Bone marrow aspirate smear
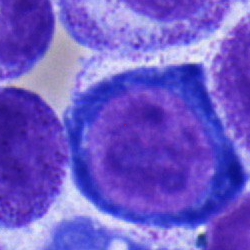 A pronormoblast.